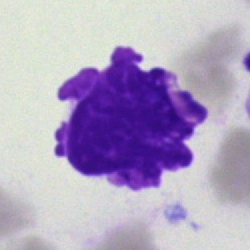
{"cell_type": "artefact"}